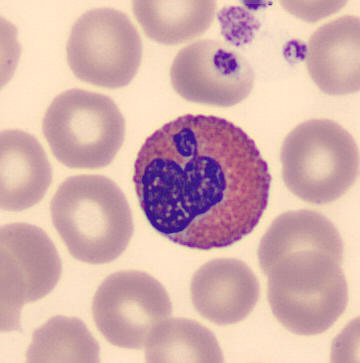

Impression → eosinophil.

Cropped around one cell; peripheral blood smear; automated cell imaging (CellaVision DM96).